Bone marrow aspirate smear: 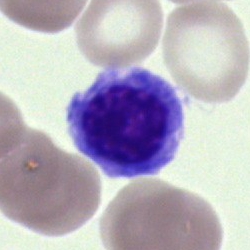Specimen: bone marrow aspirate smear.
Cell type: erythroblast.